Peripheral blood film
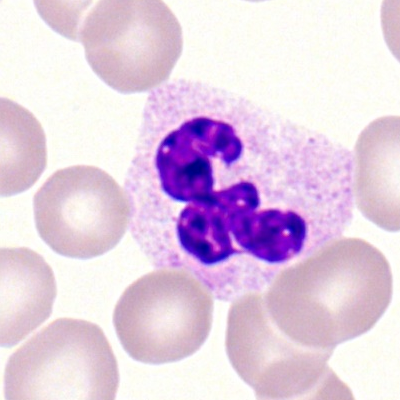Cell type — segmented neutrophil.